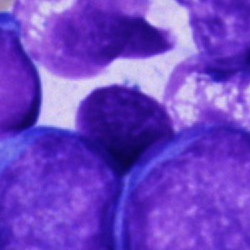 The cell type is unidentifiable cell.